Bone marrow smear · brightfield microscopy, 40× oil immersion · 250×250 px.
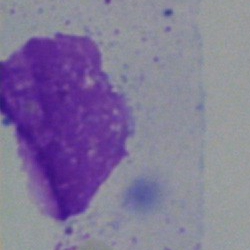 {"cell_type": "artefact"}